Brightfield, 40× oil-immersion objective. 250 by 250 pixels. Bone marrow smear:
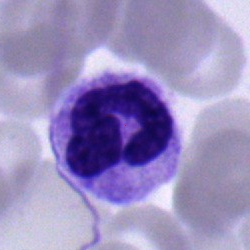 Q: What cell is this?
A: This is a polymorphonuclear neutrophil.